Pappenheim-stained; cell of interest centered in the field; bone marrow aspirate smear: 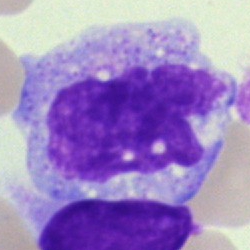The cell shown is a monocyte.